Field centered on one cell. Bone marrow aspirate smear. Image size 250×250: 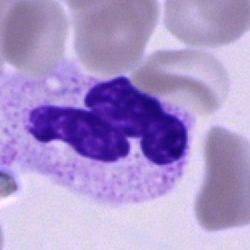 Neutrophil (segmented).